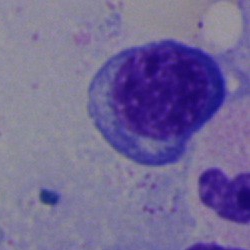 Morphological class: nucleated red blood cell.